May-Grünwald-Giemsa/Pappenheim stain · field centered on one cell · bone marrow smear.
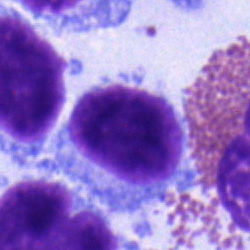The cell shown is a lymphocyte.